May-Grünwald-Giemsa stain · bone marrow smear:
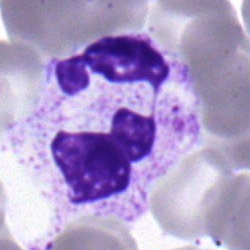Cell at the center identified as a segmented neutrophil.